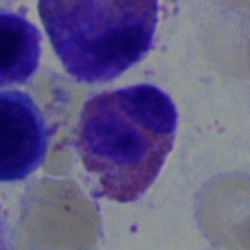

Q: What is shown here?
A: This is an eosinophil.